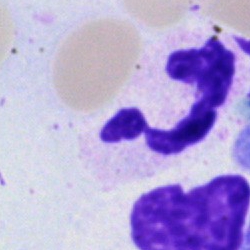
Cell type — neutrophil (segmented).